Bone marrow smear; image size 250×250.
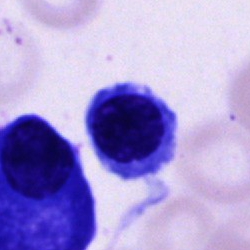
Nucleated red cell.